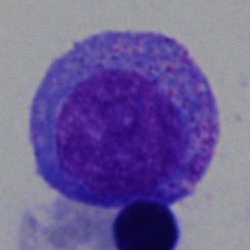
A promyelocyte.